Cropped around one cell. Bone marrow aspirate smear:
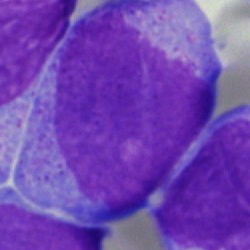 Classification — blast.